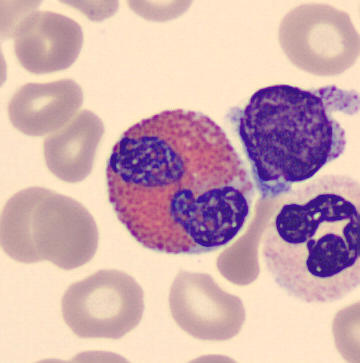

CellaVision DM96 digital cell image · cropped around one cell.
Specimen: peripheral blood smear.
Classification: eosinophil.
Lineage: myeloid.